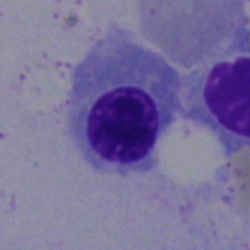

Bone marrow smear showing an erythroblast.